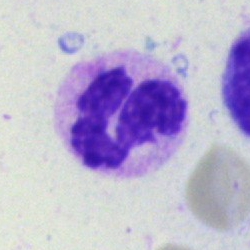

Morphology — segmented neutrophil.